Bone marrow aspirate smear · brightfield, 40× oil-immersion objective
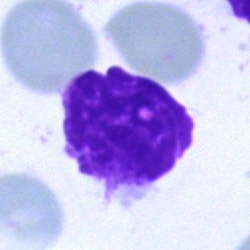

Q: What is shown here?
A: An artifact.